Bone marrow aspirate smear.
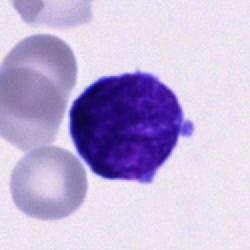
The cell is blast.